Bone marrow aspirate smear:
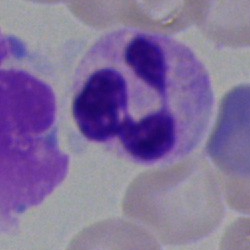
Showing a neutrophil (segmented).